Bone marrow smear · cell of interest centered in the field.
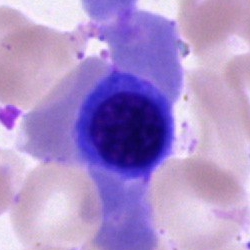
A normoblast.